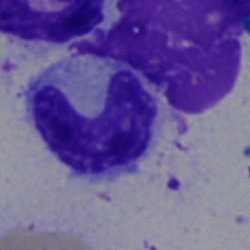 The morphological class is band neutrophil.